Bone marrow aspirate smear. 250×250.
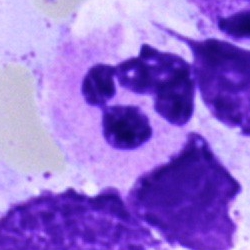
Specimen: bone marrow smear.
Classification: segmented neutrophil.